Bone marrow smear: 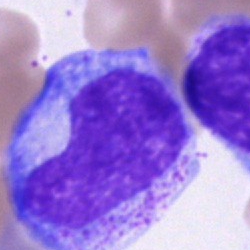 Showing a promyelocyte.